Bone marrow smear.
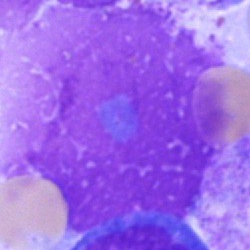

Q: What is shown here?
A: It is an artifact.